Bone marrow smear · MGG-stained
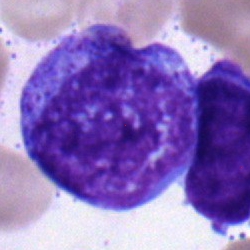 Showing a progranulocyte.